Bone marrow aspirate smear:
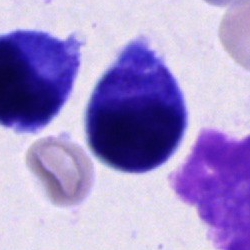Showing an unidentifiable cell.